Bone marrow smear:
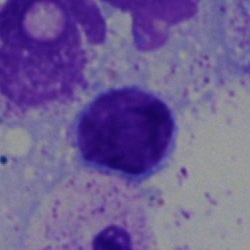The cell shown is a lymphocyte.